Bone marrow smear: 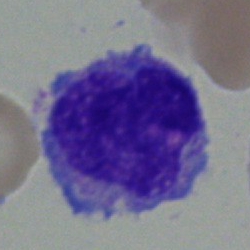A monocyte.